Bone marrow aspirate smear:
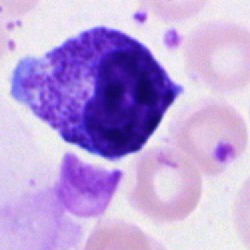 Morphology consistent with a metamyelocyte.